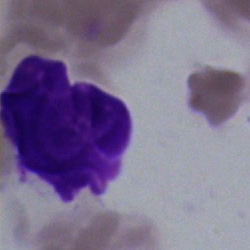Cell at the center identified as an artefact.